May-Grünwald-Giemsa/Pappenheim stain. Bone marrow aspirate smear
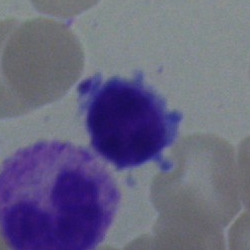
Morphology → lymphocyte.